Bone marrow aspirate smear:
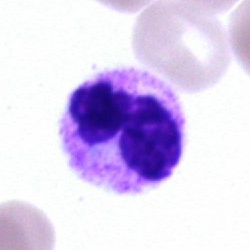
Q: What is shown here?
A: A neutrophil (segmented).